Peripheral blood film; cell of interest centered in the field; 100× objective, oil immersion: 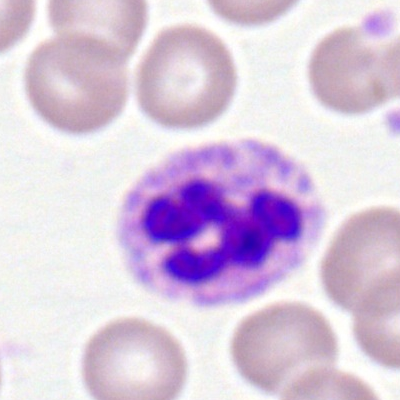Polymorphonuclear neutrophil.